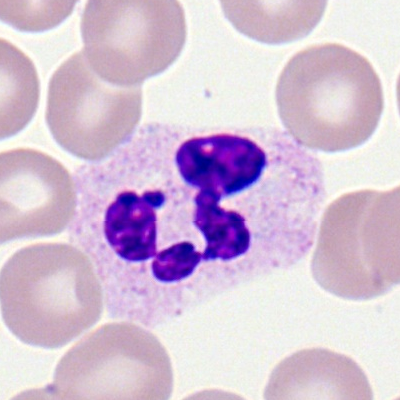 Morphology — polymorphonuclear neutrophil.